Field centered on one cell. Bone marrow smear. 250×250: 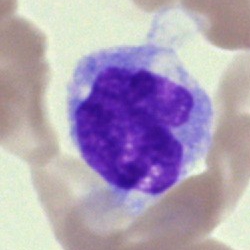Cell type: monocyte.